Bone marrow aspirate smear — 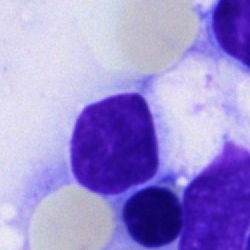Cell = artifact.